Bone marrow smear:
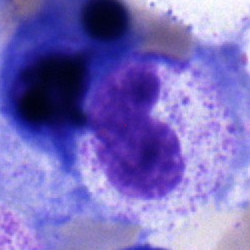The cell shown is a metamyelocyte.